Bone marrow smear — 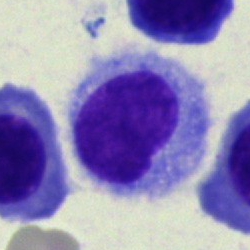Showing a hairy cell.